Peripheral blood film: 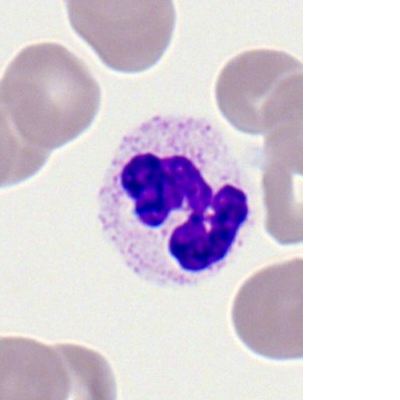

Morphological class: segmented neutrophil.